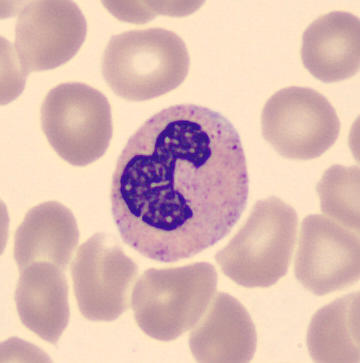
Acquisition: Peripheral blood smear. The morphological class is stab cell.